Bone marrow aspirate smear
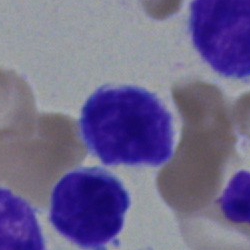
The cell is lymphocyte.